Bone marrow aspirate smear — 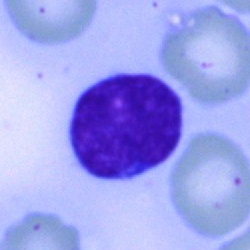Q: What is the morphological classification of this cell?
A: A lymphocyte.